Bone marrow smear. Image size 250×250:
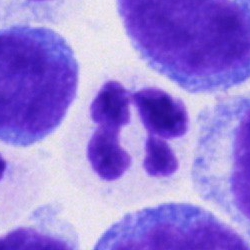 Classification — polymorphonuclear neutrophil.